May-Grünwald-Giemsa/Pappenheim stain; bone marrow smear.
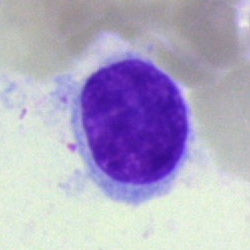Morphology — hairy cell.